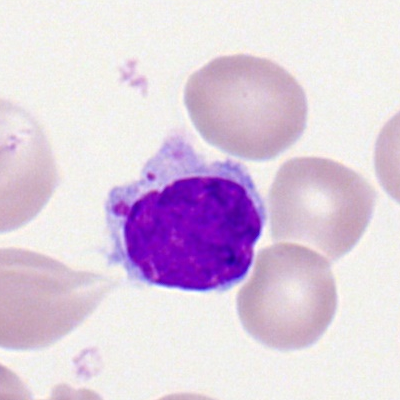Q: What is the morphological classification of this cell?
A: A lymphocyte.